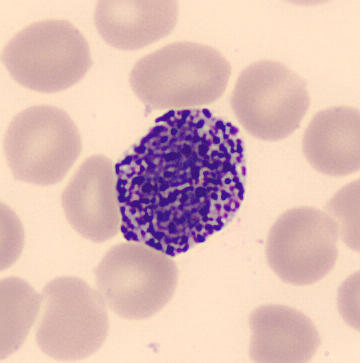

Morphology → basophilic granulocyte.
Peripheral blood film.